Bone marrow aspirate smear:
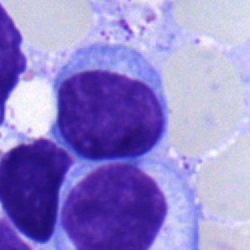Q: What is the morphological classification of this cell?
A: It is a lymphocyte.